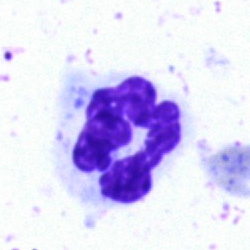A polymorphonuclear neutrophil.